Peripheral blood film — 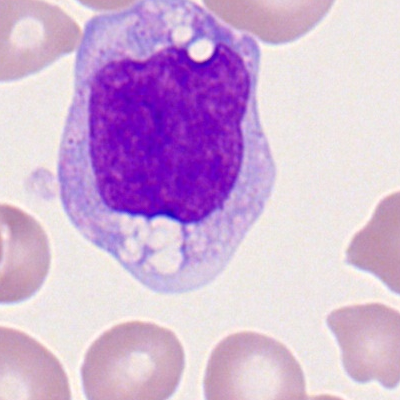

A monocyte.